May-Grünwald-Giemsa/Pappenheim stain. Bone marrow smear: 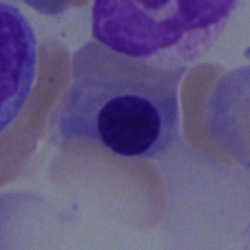

Classification: nucleated red cell.